Bone marrow aspirate smear: 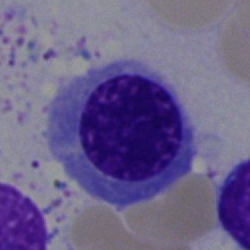

{"cell_type": "erythroblast"}